250×250 · bone marrow aspirate smear · cell of interest centered in the field:
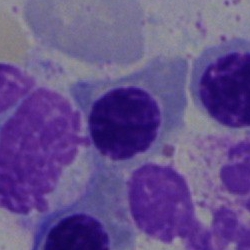An erythroblast.